Bone marrow smear · May-Grünwald-Giemsa stain: 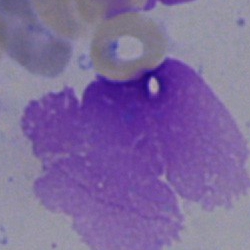Classification = artefact.